40× objective, oil immersion · bone marrow smear:
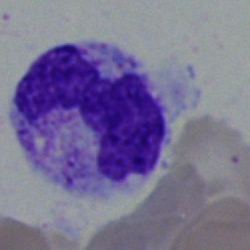
Morphology consistent with a band-form neutrophil.